Single-cell crop; bone marrow aspirate smear — 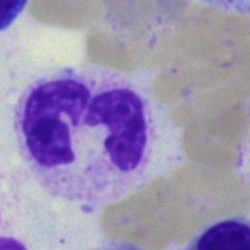The cell shown is a neutrophil (segmented).